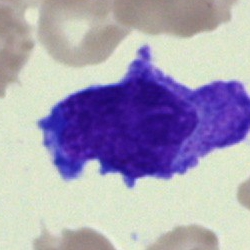
Q: Which cell type is shown here?
A: Blast.